Cropped around one cell · bone marrow smear: 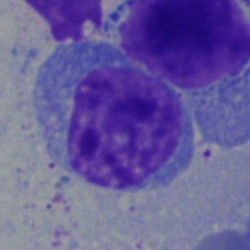 Q: What is shown here?
A: Lymphocyte.